Bone marrow smear · 250 by 250 pixels.
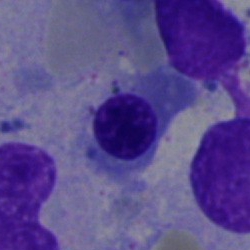 Impression → erythroblast.